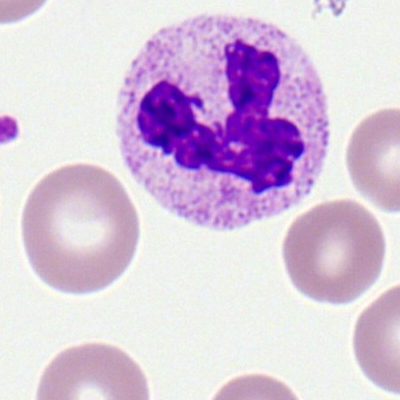
Specimen: peripheral blood smear.
Cell: neutrophil (segmented).